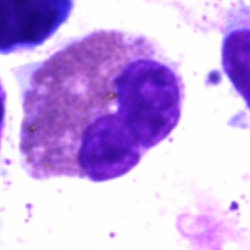
{"cell_type": "eosinophil", "lineage": "myeloid"}